Brightfield microscopy, 40× oil immersion · bone marrow smear:
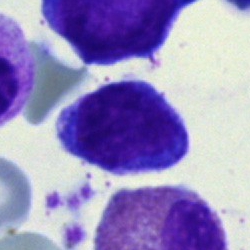
Specimen: bone marrow aspirate smear.
Cell type: lymphocyte.
Lineage: lymphoid.